Bone marrow aspirate smear — 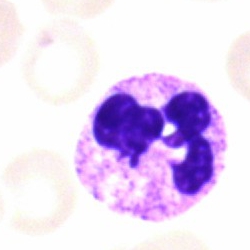
Cell at the center identified as a polymorphonuclear neutrophil.